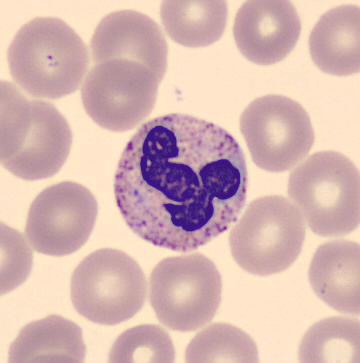
Morphological class = polymorphonuclear neutrophil.
Peripheral blood film; single-cell crop.